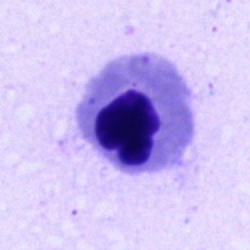Cell — nucleated red cell.